Field centered on one cell; May-Grünwald-Giemsa/Pappenheim stain; bone marrow smear
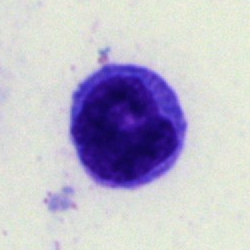
Morphology → segmented neutrophil.